MGG-stained · peripheral blood smear:
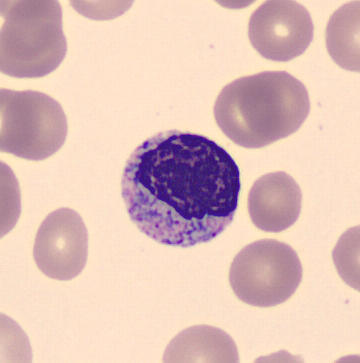 Morphological class: metamyelocyte.